Image size 250×250. Bone marrow smear.
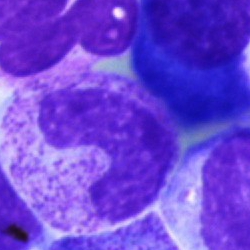

This is a band neutrophil.